Bone marrow aspirate smear. Field centered on one cell. Brightfield, 40× oil-immersion objective.
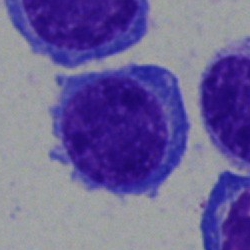

Morphology — plasmacyte.